Bone marrow smear:
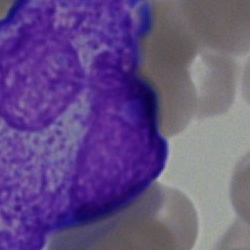

Cell at the center identified as a blast.